Brightfield, 40× oil-immersion objective; May-Grünwald-Giemsa/Pappenheim stain; bone marrow smear:
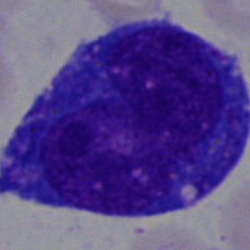Specimen: bone marrow aspirate smear.
Cell: blast.